Bone marrow smear:
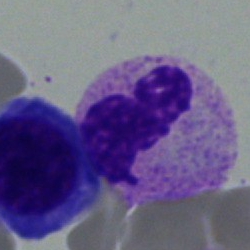Classification = neutrophil (segmented).